Bone marrow smear; 40× objective, oil immersion:
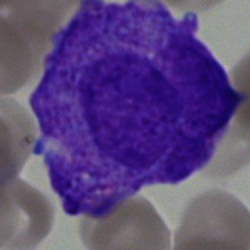

Blast.